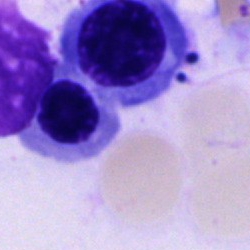 Cell at the center identified as a normoblast.